Bone marrow aspirate smear; 250×250 px.
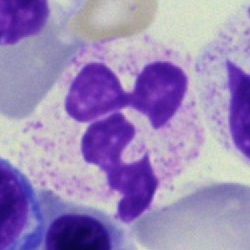A polymorphonuclear neutrophil.